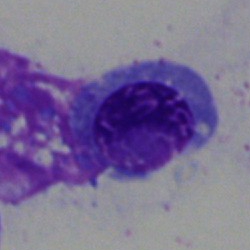

Impression → normoblast.